Single-cell crop. Bone marrow aspirate smear: 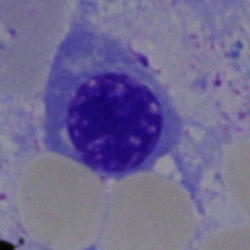
Morphological class = nucleated red cell.